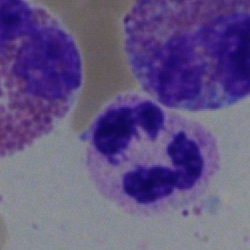
The cell shown is a segmented neutrophil.